Image size 250×250. May-Grünwald-Giemsa/Pappenheim stain. Bone marrow smear — 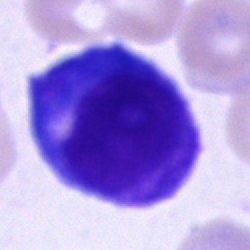
The classification is unidentifiable cell.